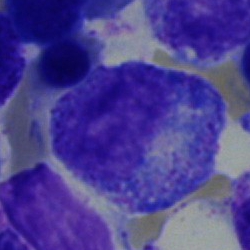Q: What type of cell is this?
A: Promyelocyte.